Bone marrow smear. Pappenheim-stained.
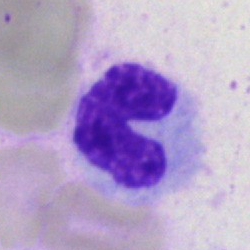 Morphology — neutrophil (band).